100× oil immersion, 14.14 px/µm · peripheral blood film · Romanowsky-stained.
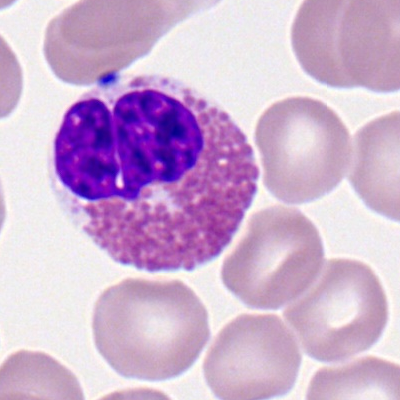
{"cell_type": "eosinophil"}